Bone marrow aspirate smear.
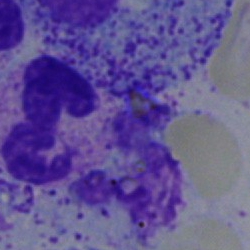

Cell — segmented neutrophil.